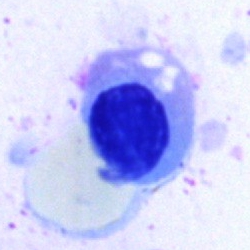Specimen: bone marrow aspirate smear.
Cell: artifact.